Bone marrow aspirate smear:
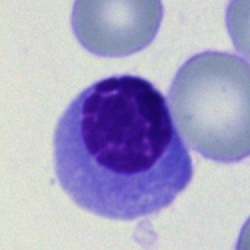
Cell — nucleated red cell.